Bone marrow smear.
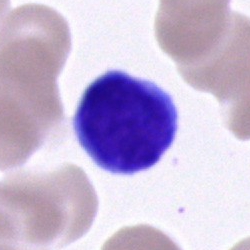 Cell type = lymphocyte.